Bone marrow aspirate smear. Pappenheim-stained. 250×250 px
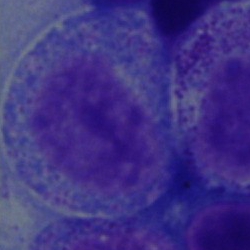
Q: What is the morphological classification of this cell?
A: This is a progranulocyte.